Single-cell crop · bone marrow aspirate smear: 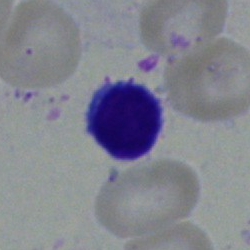
This is a lymphocyte.